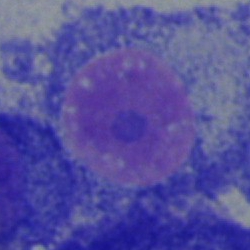 The classification is plasmacyte.